Bone marrow aspirate smear. Field centered on one cell: 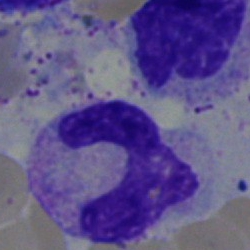

Impression — band-form neutrophil.